Field centered on one cell; bone marrow aspirate smear:
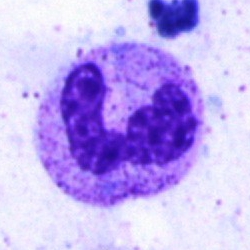 Cell type — band neutrophil.